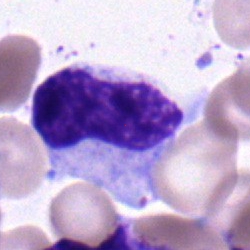 Q: What type of cell is this?
A: This is a band-form neutrophil.